Bone marrow smear.
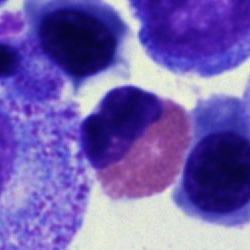
Impression — eosinophilic granulocyte.